Bone marrow smear:
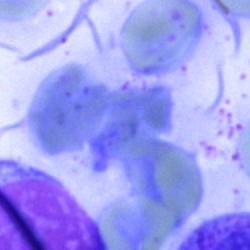
This is an artifact.